Bone marrow smear. May-Grünwald-Giemsa stain: 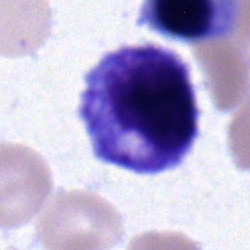

Specimen: bone marrow smear.
Morphological class: myelocyte.
Lineage: myeloid.